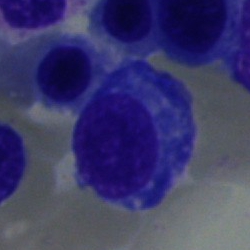

This is a plasma cell.